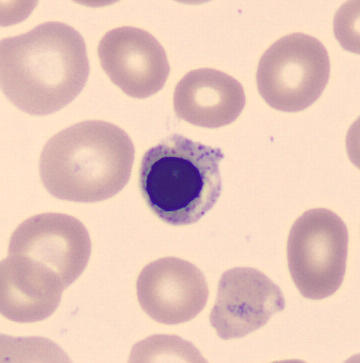
Peripheral blood film. 360 by 363 pixels. Morphology consistent with an erythroblast.